100× objective, oil immersion. Peripheral blood film
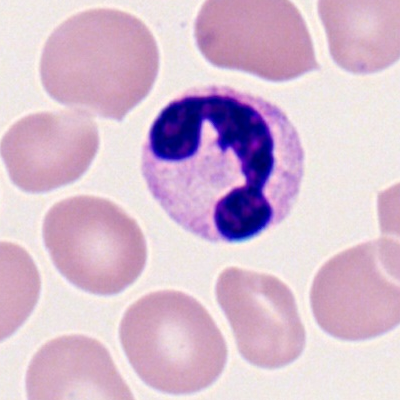

Cell type: segmented neutrophil.